Bone marrow aspirate smear:
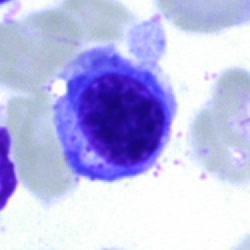

Q: What type of cell is this?
A: An erythroblast.